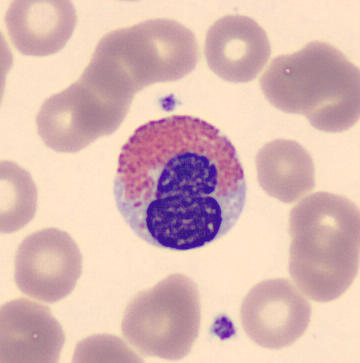
Classification: eosinophilic granulocyte. Acquisition: Peripheral blood smear.